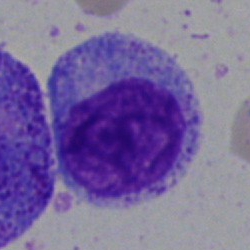 Specimen: bone marrow smear.
Cell type: myelocyte.